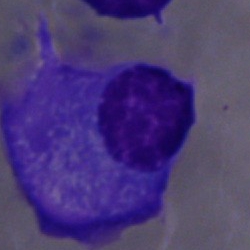

Showing a plasma cell.